Brightfield microscopy, 40× oil immersion. 250×250 px. Bone marrow aspirate smear.
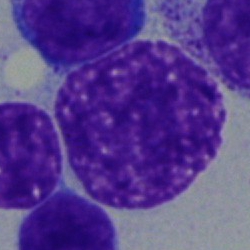
Cell type: artefact.